Bone marrow aspirate smear
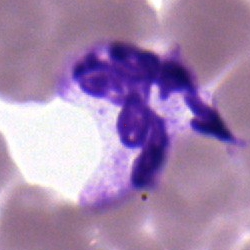Cell = polymorphonuclear neutrophil.